Cell of interest centered in the field; bone marrow smear.
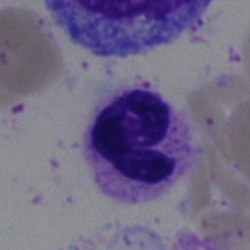 Impression — segmented neutrophil.